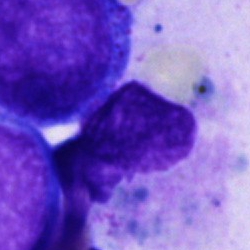Impression → unidentifiable cell.